250 by 250 pixels · bone marrow smear · brightfield, 40× oil-immersion objective
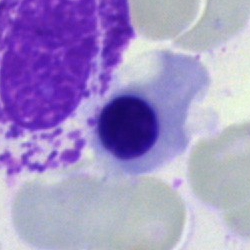
Nucleated red blood cell.